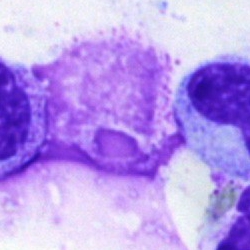 The cell shown is an artifact.